Bone marrow smear — 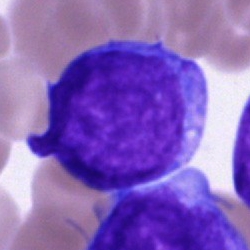A blast cell.